May-Grünwald-Giemsa stain. Bone marrow aspirate smear
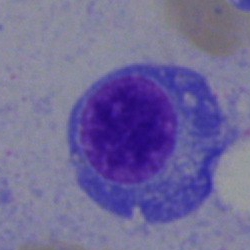 This is a plasma cell.